250×250 px. Bone marrow aspirate smear. Field centered on one cell
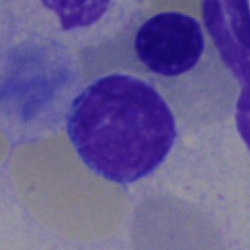 Specimen: bone marrow smear.
Morphological class: lymphocyte.
Lineage: lymphoid.